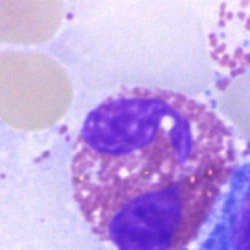Specimen: bone marrow aspirate smear.
Cell: eosinophilic granulocyte.